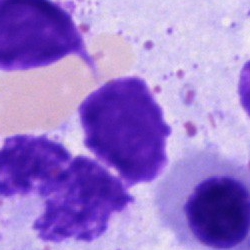
Impression → artifact.